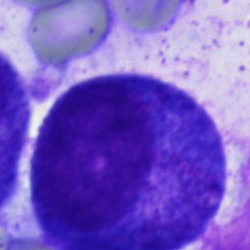
Q: What is the morphological classification of this cell?
A: This is a progranulocyte.